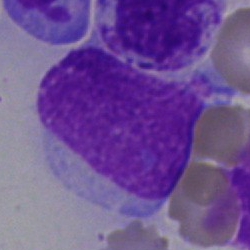A blast cell.